Single-cell crop; bone marrow smear; May-Grünwald-Giemsa/Pappenheim stain
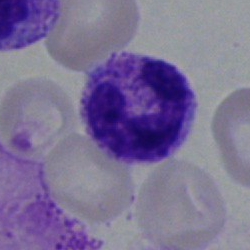

Impression → polymorphonuclear neutrophil.